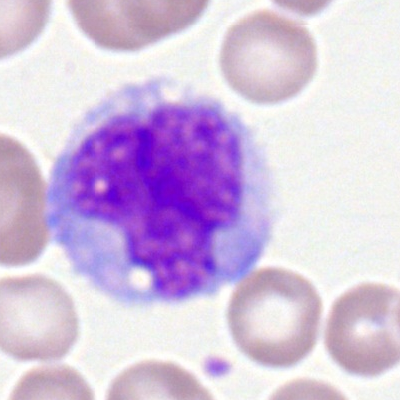

A monocyte on a peripheral blood smear.